250×250. Bone marrow aspirate smear: 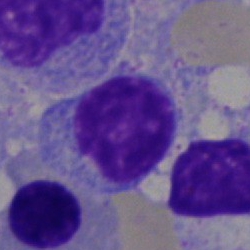

Showing a lymphocyte.